Pappenheim-stained · bone marrow aspirate smear.
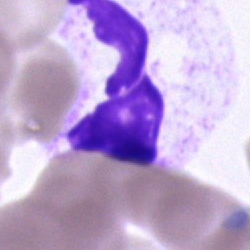 {"cell_type": "neutrophil (segmented)", "lineage": "myeloid"}